Cropped around one cell · bone marrow aspirate smear:
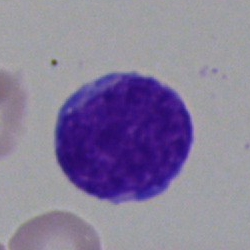 Morphology consistent with a blast cell.